Field centered on one cell; 250×250 px; bone marrow smear
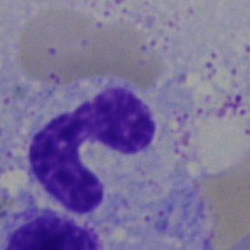This is a stab cell.